Bone marrow smear
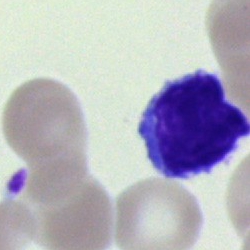Classification = lymphocyte.